Bone marrow aspirate smear — 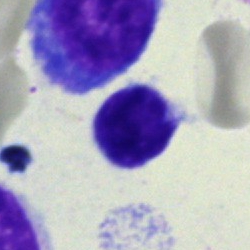Morphology consistent with a lymphocyte.